Bone marrow aspirate smear; image size 250×250:
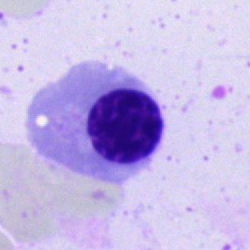
Impression — nucleated red cell.